Bone marrow smear. Cropped around one cell:
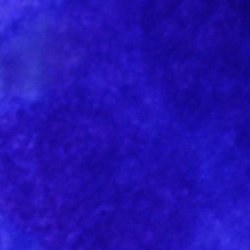

Morphology — artefact.